250 by 250 pixels. Bone marrow smear — 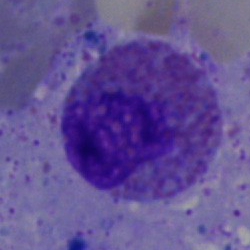
Showing an eosinophil.